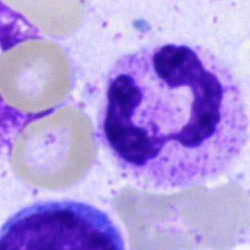Q: What cell is this?
A: A neutrophil (segmented).